Bone marrow smear
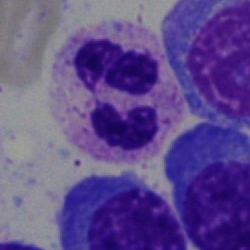

Q: What cell is this?
A: It is a segmented neutrophil.